Bone marrow aspirate smear
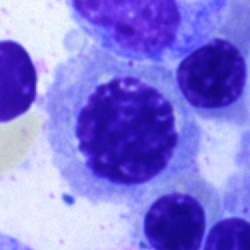

Showing a nucleated red cell.